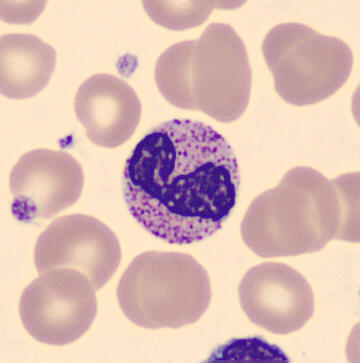{"cell_type": "band-form neutrophil"}